400×400 px · peripheral blood film · field centered on one cell
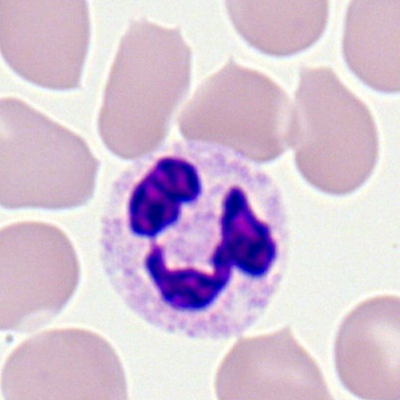Classification = polymorphonuclear neutrophil.